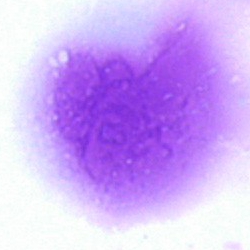
Morphology consistent with an artefact.